Bone marrow smear — 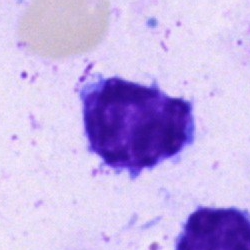

{"cell_type": "lymphocyte"}